Bone marrow smear; 250 by 250 pixels; May-Grünwald-Giemsa/Pappenheim stain:
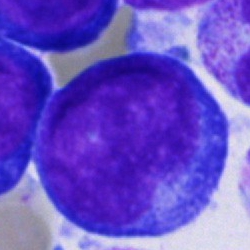Morphology consistent with a proerythroblast.